Bone marrow smear:
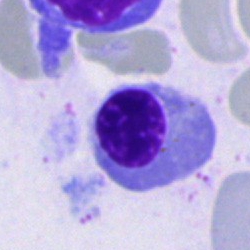Q: What is the morphological classification of this cell?
A: Erythroblast.